May-Grünwald-Giemsa/Pappenheim stain. Field centered on one cell. Bone marrow aspirate smear
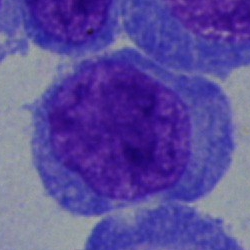Q: What type of cell is this?
A: A blast cell.